MGG-stained · bone marrow aspirate smear:
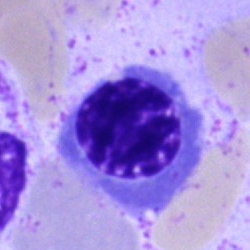{"cell_type": "normoblast", "lineage": "erythroid"}